May-Grünwald-Giemsa stain; 250×250 px; bone marrow smear:
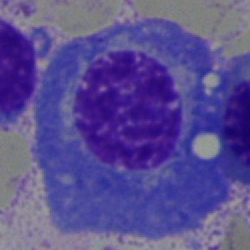
Cell at the center identified as a plasmacyte.